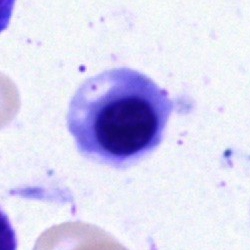

The cell type is nucleated red cell.